Peripheral blood smear · brightfield, 100× oil-immersion objective
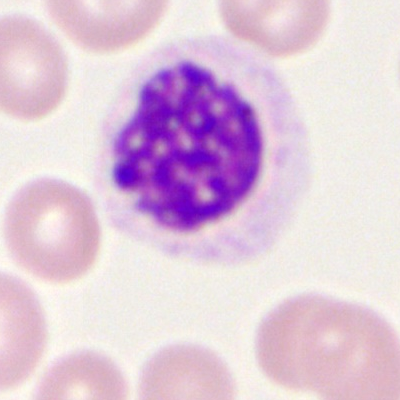Cell type = neutrophil (segmented).